Bone marrow smear — 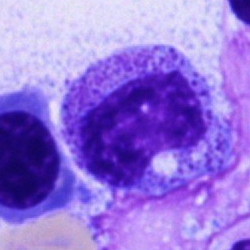

Showing a metamyelocyte.